40× objective, oil immersion · bone marrow aspirate smear: 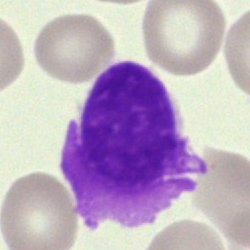 Cell at the center identified as an artifact.